Bone marrow aspirate smear. 40× objective, oil immersion.
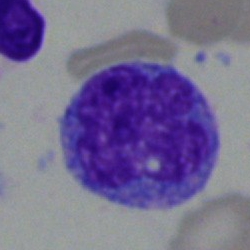
Specimen: bone marrow aspirate smear.
Classification: blast.